Bone marrow smear — 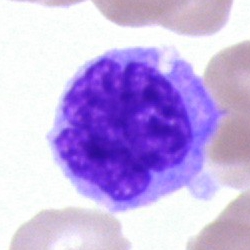A monocyte.